Peripheral blood smear.
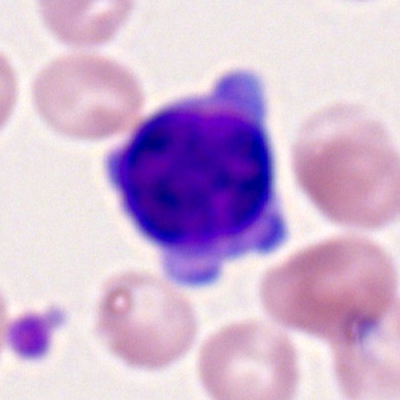Q: Identify the cell.
A: Myeloblast.